Peripheral blood smear:
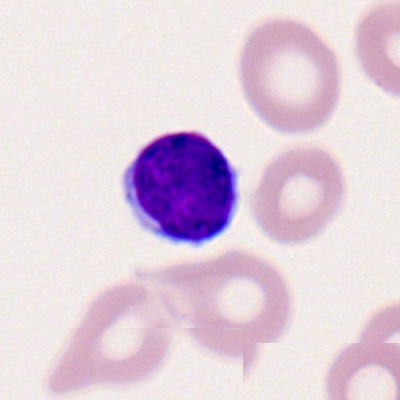{"cell_type": "typical lymphocyte", "lineage": "lymphoid"}